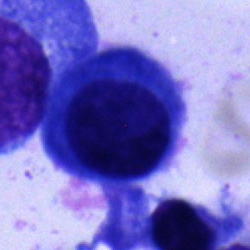
Showing a plasmacyte.